Bone marrow aspirate smear · May-Grünwald-Giemsa/Pappenheim stain · cropped around one cell.
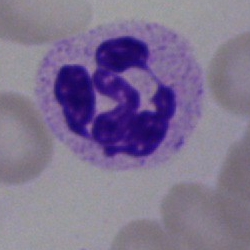Q: What is shown here?
A: Polymorphonuclear neutrophil.